Brightfield microscopy, 40× oil immersion; bone marrow smear:
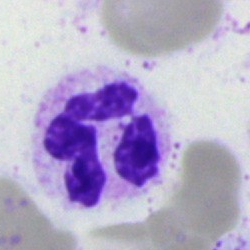 Q: What type of cell is this?
A: It is a neutrophil (segmented).